Bone marrow aspirate smear — 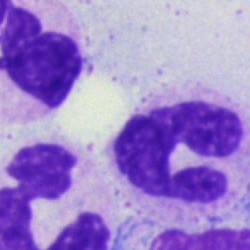 Q: What type of cell is this?
A: It is a segmented neutrophil.